Bone marrow aspirate smear. 40× objective, oil immersion. Single-cell crop
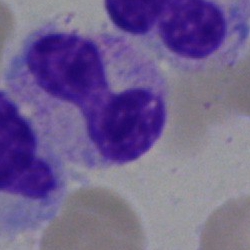Morphological class: polymorphonuclear neutrophil.